Bone marrow aspirate smear
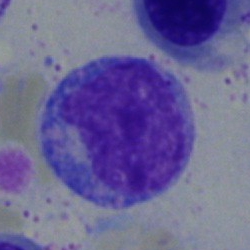 {"cell_type": "monocyte", "lineage": "myeloid"}